Peripheral blood film — 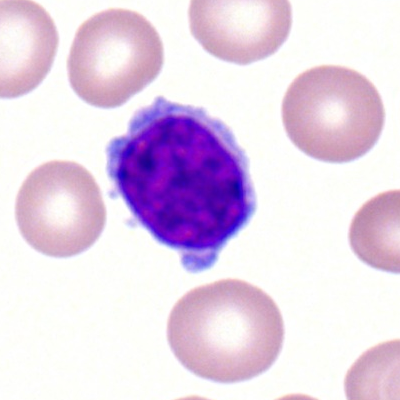Classification — lymphocyte.